Bone marrow aspirate smear; 250 by 250 pixels; cropped around one cell — 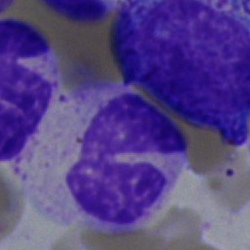

Morphology consistent with a stab cell.